Bone marrow aspirate smear: 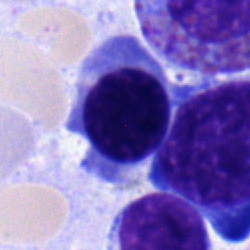 Showing an erythroblast.